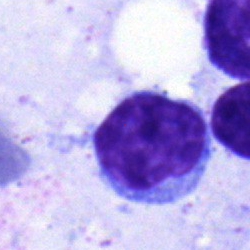 Cell type: lymphocyte.